400 by 400 pixels · peripheral blood smear
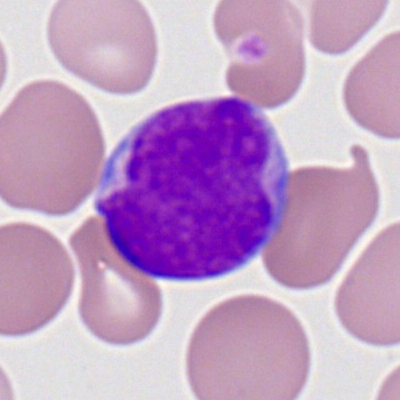 Cell — myeloid blast.